Bone marrow aspirate smear — 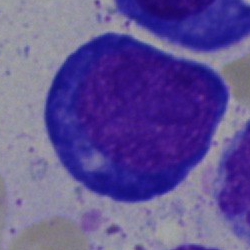
The classification is pronormoblast.